Bone marrow aspirate smear. Brightfield, 40× oil-immersion objective. Pappenheim-stained — 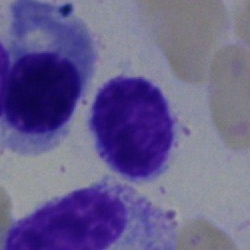 The morphological class is lymphocyte.